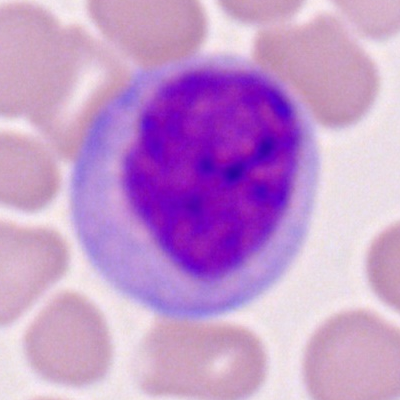 Q: What is shown here?
A: Monocyte.